Bone marrow aspirate smear; cell of interest centered in the field: 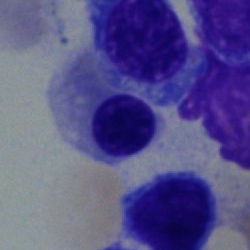Morphology → nucleated red cell.